Bone marrow aspirate smear:
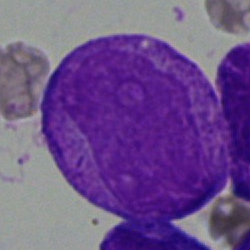
Q: Which cell type is shown here?
A: A blast.